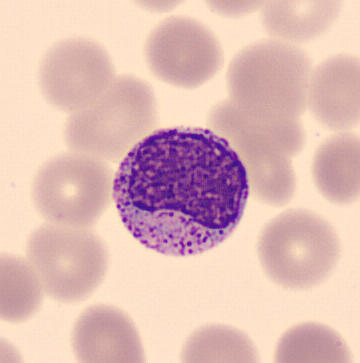

Image: CellaVision DM96. Peripheral blood smear.
Q: Which cell type is shown here?
A: A myelocyte.